Bone marrow smear. Image size 250×250 — 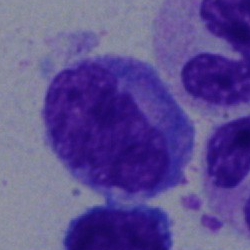
Progranulocyte.